MGG-stained; brightfield microscopy, 40× oil immersion; bone marrow aspirate smear
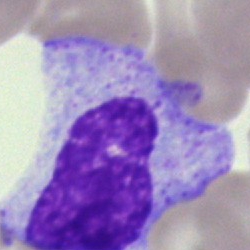Classification = myelocyte.